40× oil immersion · bone marrow smear
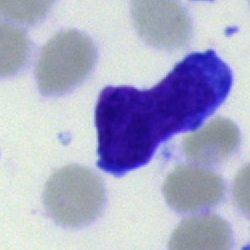 Classification — blast cell.